Peripheral blood film. Romanowsky-type stain:
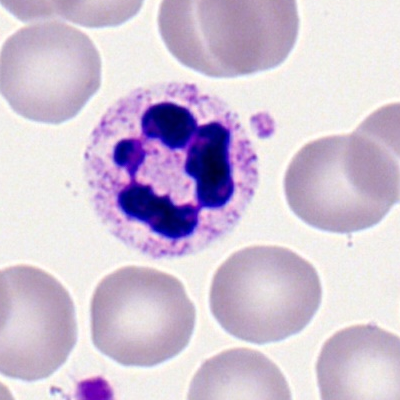

The cell shown is a segmented neutrophil.